Peripheral blood film.
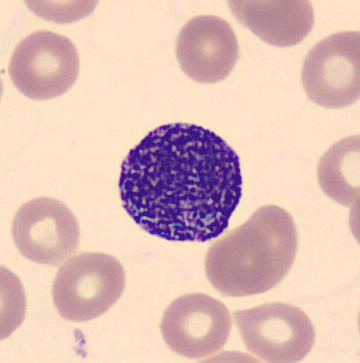Morphology consistent with a myelocyte.